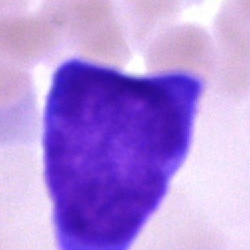
Q: Which cell type is shown here?
A: This is a blast.